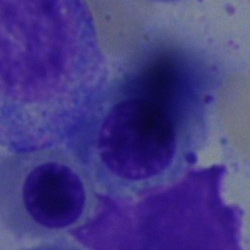{"cell_type": "nucleated red cell", "lineage": "erythroid"}